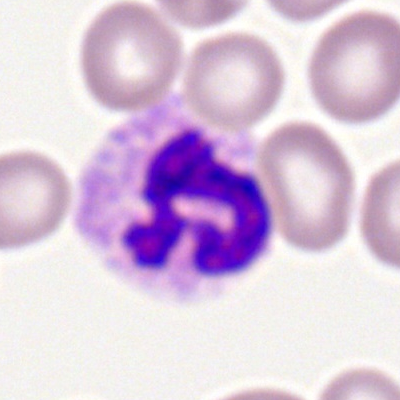 Morphological class: polymorphonuclear neutrophil.